250×250 px · bone marrow smear · MGG-stained
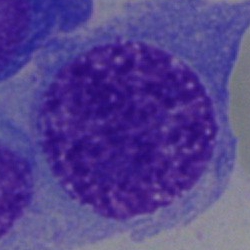This is a plasma cell.